Bone marrow smear — 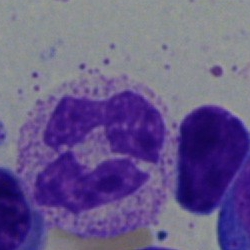
Classification = segmented neutrophil.